Bone marrow aspirate smear:
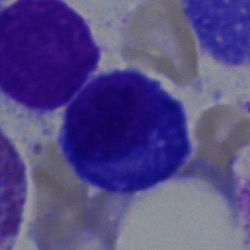

{"cell_type": "plasma cell"}